Cell of interest centered in the field · bone marrow aspirate smear:
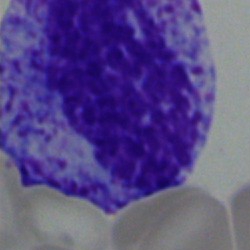
Morphology consistent with a progranulocyte.